Bone marrow smear:
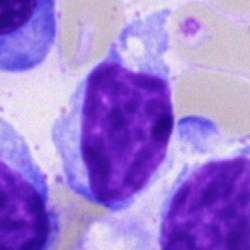Q: What cell is this?
A: This is a lymphocyte.